Bone marrow aspirate smear; field centered on one cell.
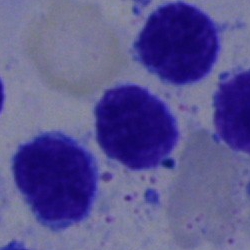 Cell at the center identified as a lymphocyte.